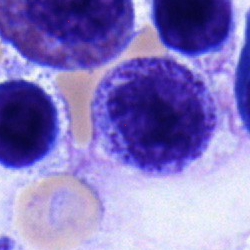

Cell type: myelocyte.